Bone marrow smear — 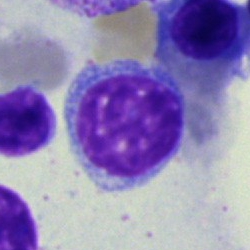This is a lymphocyte.